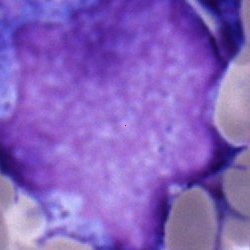

Classification — progranulocyte.